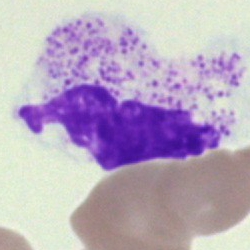 This is a segmented neutrophil.